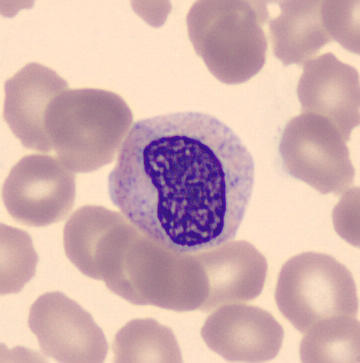

Preparation: Peripheral blood smear · cropped around one cell · imaged on a CellaVision DM96 analyser. Q: What is the morphological classification of this cell?
A: It is a metamyelocyte.